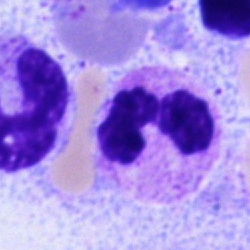Cell: neutrophil (segmented).